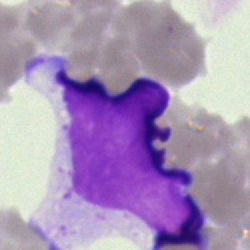
Specimen: bone marrow smear.
Morphological class: artefact.